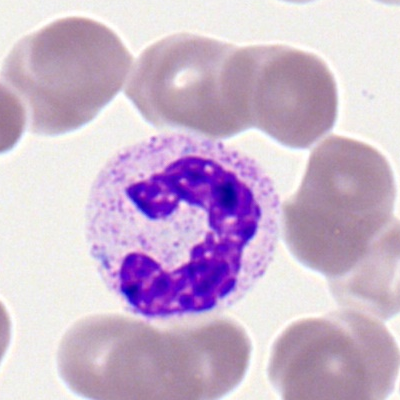 Q: What type of cell is this?
A: A neutrophil (segmented).